Bone marrow smear: 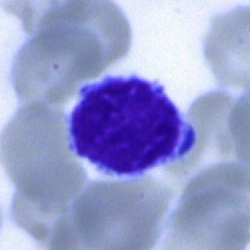
Cell at the center identified as a lymphocyte.